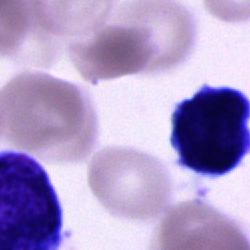
Unidentifiable cell.